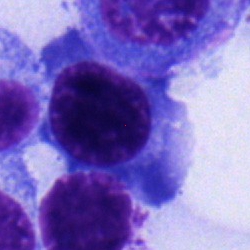Cell type — plasma cell.